Bone marrow smear
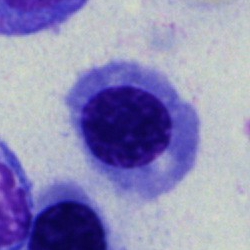

Morphological class: nucleated red blood cell.